Bone marrow smear — 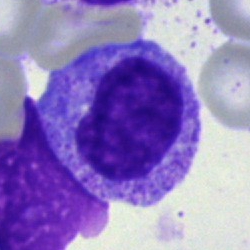
Impression — myelocyte.